Bone marrow aspirate smear. May-Grünwald-Giemsa/Pappenheim stain:
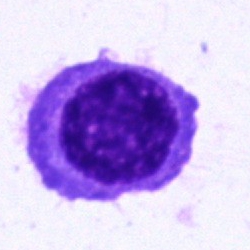

Specimen: bone marrow smear.
Cell: plasmacyte.
Lineage: lymphoid.